Bone marrow smear: 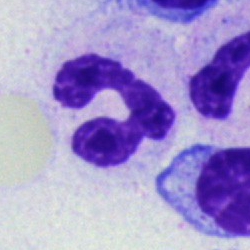The cell is segmented neutrophil.